Bone marrow aspirate smear.
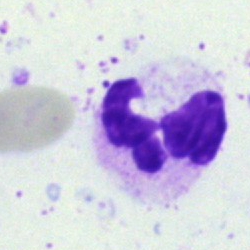
Classification = polymorphonuclear neutrophil.